Bone marrow aspirate smear.
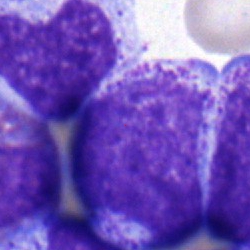Classification — myelocyte.